Bone marrow aspirate smear: 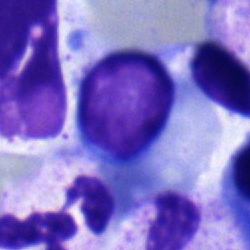
The cell is lymphocyte.